Bone marrow aspirate smear: 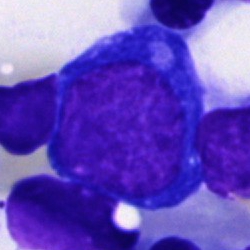Classification = pronormoblast.